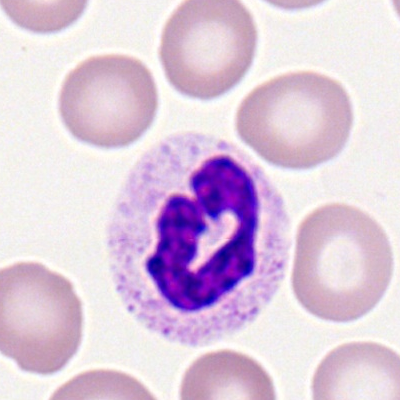 This is a segmented neutrophil.